Bone marrow smear
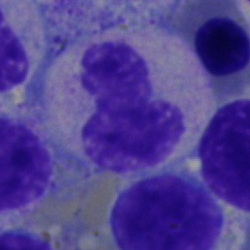
Morphology consistent with a band-form neutrophil.